Bone marrow smear.
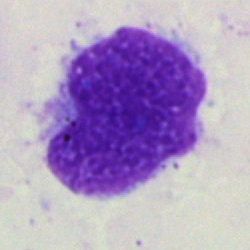{"cell_type": "artefact"}